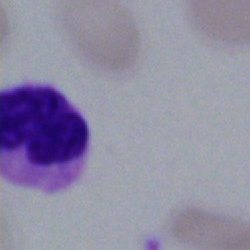

Cell type: unidentifiable cell.